M8 digital microscope (Precipoint), 100× oil immersion. Peripheral blood film: 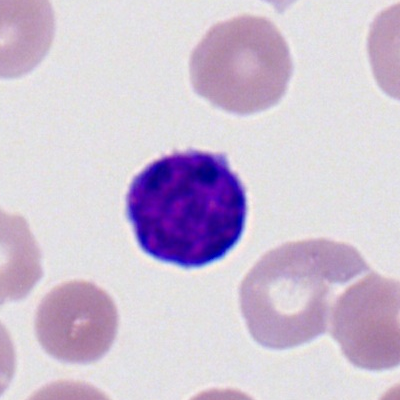

This is a typical lymphocyte.